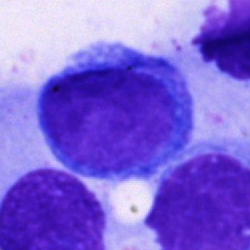Morphology — blast.